Bone marrow smear. May-Grünwald-Giemsa stain. Field centered on one cell
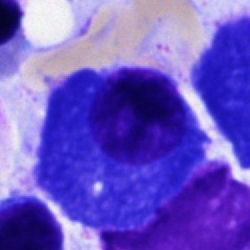

Morphology — plasma cell.